Bone marrow smear:
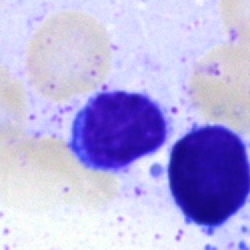
Lymphocyte.